40× objective, oil immersion · field centered on one cell · bone marrow smear: 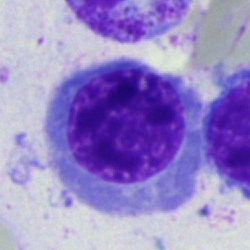
Showing a normoblast.